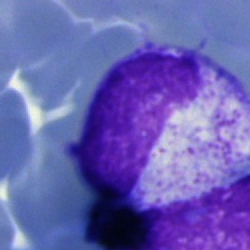
Q: Which cell type is shown here?
A: Metamyelocyte.